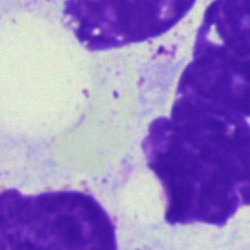

An artefact.